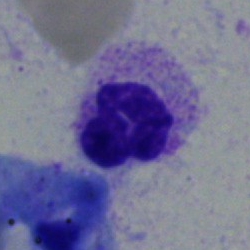 Cell — neutrophil (segmented).